250×250 · bone marrow aspirate smear · single-cell crop — 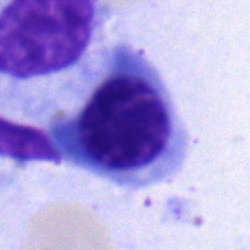
Cell type = nucleated red blood cell.